May-Grünwald-Giemsa stain; bone marrow smear
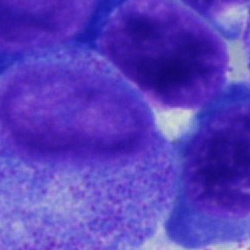 Q: What type of cell is this?
A: Promyelocyte.